May-Grünwald-Giemsa/Pappenheim stain; bone marrow aspirate smear; field centered on one cell
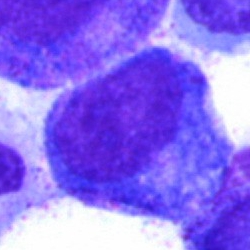 Cell at the center identified as a progranulocyte.